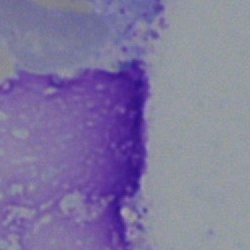 Impression → artefact.